Bone marrow aspirate smear. Single-cell crop:
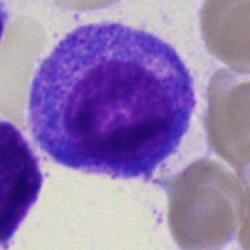 Classification = promyelocyte.